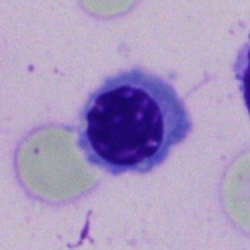 Morphology → erythroblast.